MGG-stained; field centered on one cell; bone marrow smear — 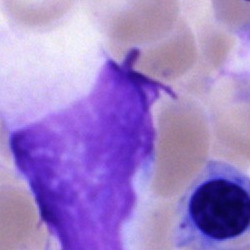
An artifact.